Bone marrow aspirate smear:
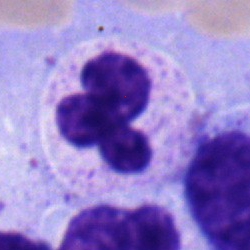The cell shown is a polymorphonuclear neutrophil.